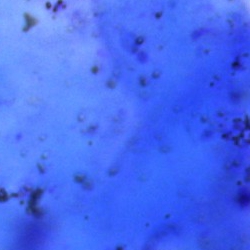 Morphology consistent with an artefact.